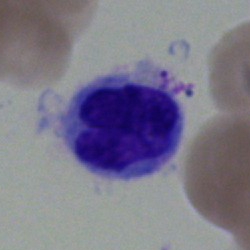 Bone marrow aspirate smear, cell at the center — monocyte.